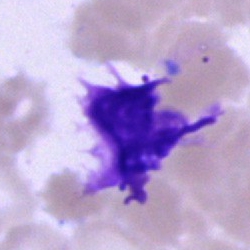
Classification: artefact.